40× objective, oil immersion. Image size 250×250. Bone marrow aspirate smear:
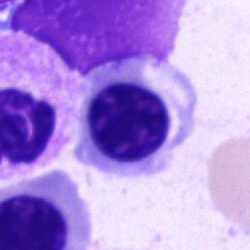Morphology consistent with a nucleated red blood cell.